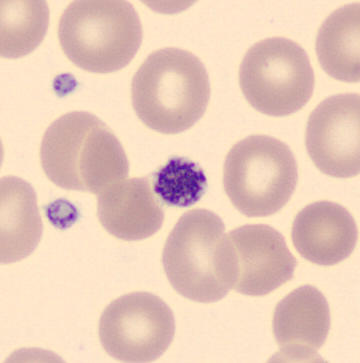Preparation: Peripheral blood film.

Impression → platelet.